Bone marrow smear: 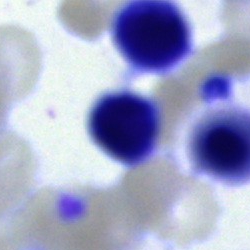The cell shown is a lymphocyte.